Bone marrow aspirate smear. 250×250 px: 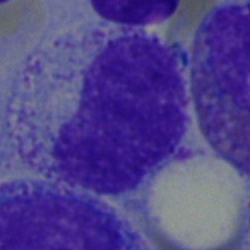 {"cell_type": "metamyelocyte"}